Brightfield microscopy, 40× oil immersion; bone marrow smear; field centered on one cell.
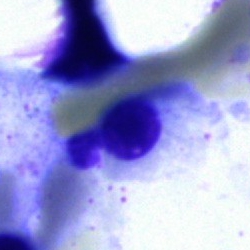 The morphological class is artefact.